Bone marrow aspirate smear.
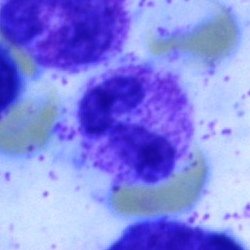
Cell type: polymorphonuclear neutrophil.